Bone marrow aspirate smear · MGG-stained · image size 250×250
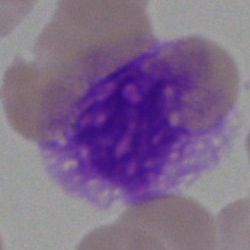

{"cell_type": "artefact"}